250×250 px; bone marrow aspirate smear
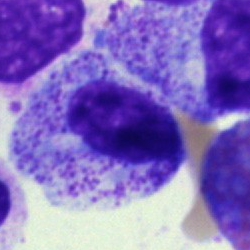
Showing a myelocyte.